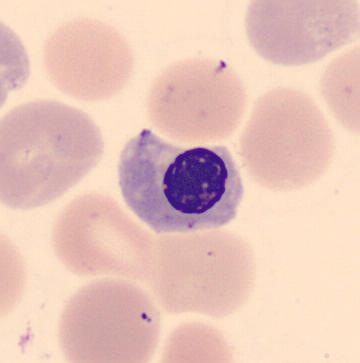

Q: Identify the cell.
A: An erythroblast.

Peripheral blood smear · 360×363 · cell of interest centered in the field.